Bone marrow aspirate smear.
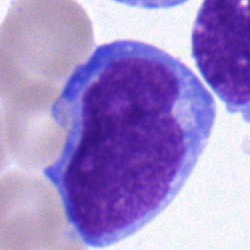This is a blast cell.